Bone marrow aspirate smear: 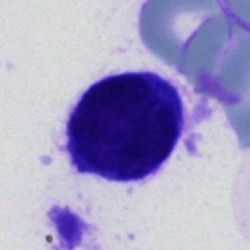 The classification is unidentifiable cell.